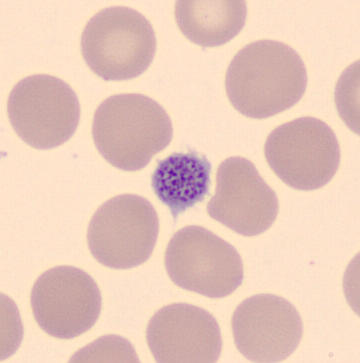

Acquisition: Peripheral blood film.
A thrombocyte.